Bone marrow smear.
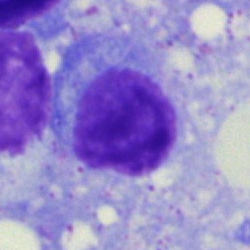 Q: Which cell type is shown here?
A: It is a plasmacyte.